Bone marrow aspirate smear: 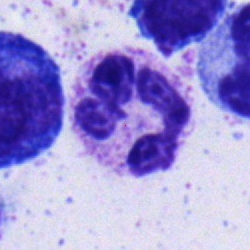
Showing a polymorphonuclear neutrophil.